Bone marrow aspirate smear.
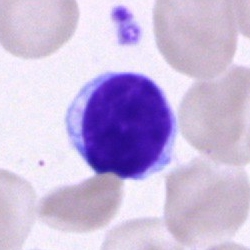 This is a lymphocyte.